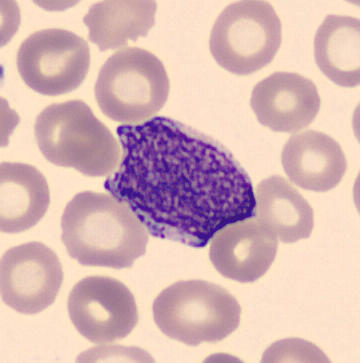 Image: Peripheral blood film. 360×363.

Classification — myelocyte.